Bone marrow aspirate smear:
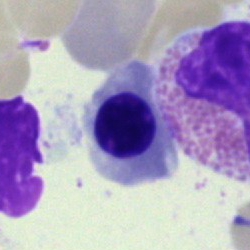
Cell: normoblast.